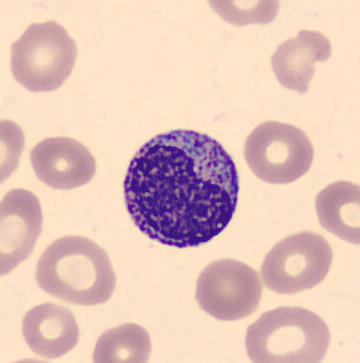 This is a myelocyte.
Peripheral blood smear.